Bone marrow smear — 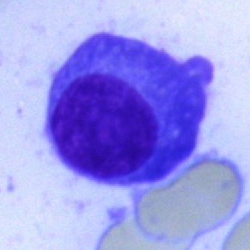Impression — plasmacyte.